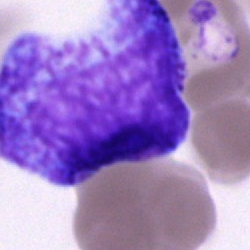
The classification is promyelocyte.